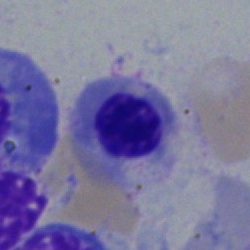Impression — nucleated red blood cell.